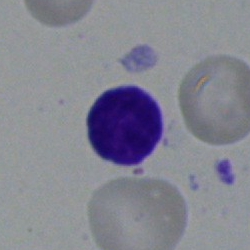 A lymphocyte on a bone marrow smear.